Image size 250×250. Bone marrow smear:
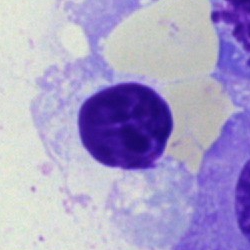

Showing an artifact.